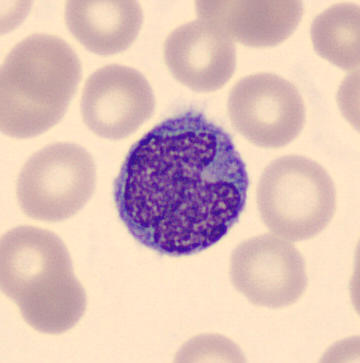
Specimen: peripheral blood smear.
Morphological class: monocyte.
Lineage: myeloid.